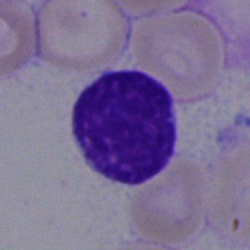 Q: What cell is this?
A: A lymphocyte.